Bone marrow smear.
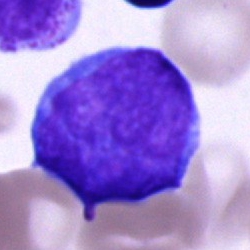The morphological class is blast.